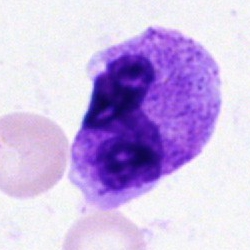 {"cell_type": "polymorphonuclear neutrophil"}